Bone marrow aspirate smear.
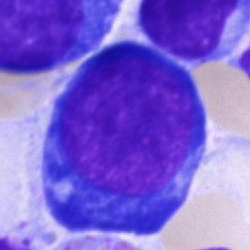
Cell = pronormoblast.